Peripheral blood smear.
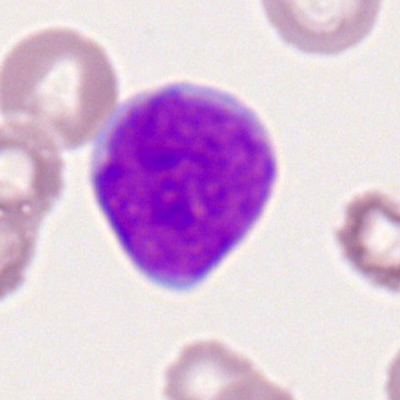

Cell = myeloblast.